Bone marrow smear.
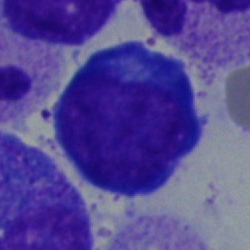Impression — proerythroblast.